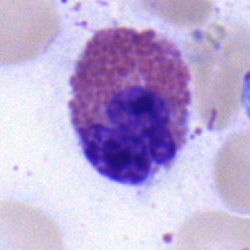Morphological class: eosinophil.